40× oil immersion. Bone marrow smear:
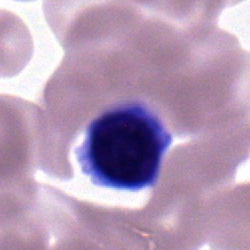 Morphological class — erythroblast.